Bone marrow aspirate smear: 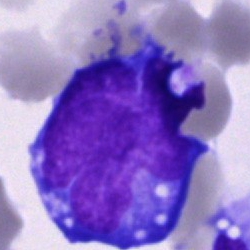 Q: What cell is this?
A: It is a blast.